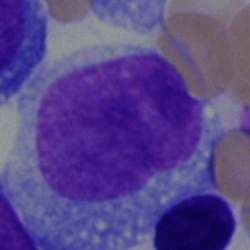Specimen: bone marrow smear.
Cell: blast cell.